May-Grünwald-Giemsa/Pappenheim stain · cropped around one cell · bone marrow smear
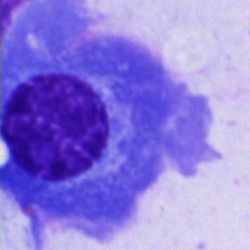

This is a plasma cell.